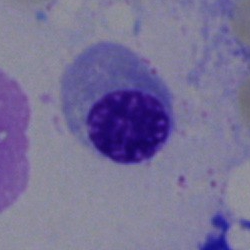
Q: What type of cell is this?
A: This is a nucleated red blood cell.